Bone marrow aspirate smear:
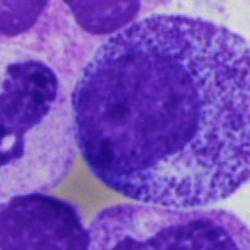This is a myelocyte.